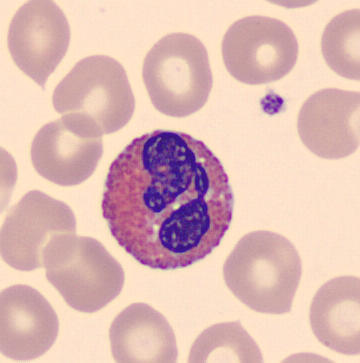 Acquisition: Peripheral blood film.
Cell type: eosinophilic granulocyte.